Bone marrow aspirate smear:
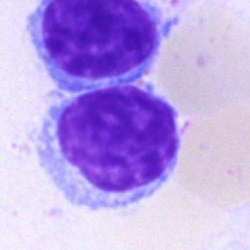
{"cell_type": "lymphocyte"}